Bone marrow smear: 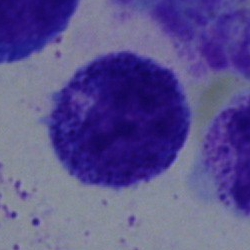

This is a promyelocyte.